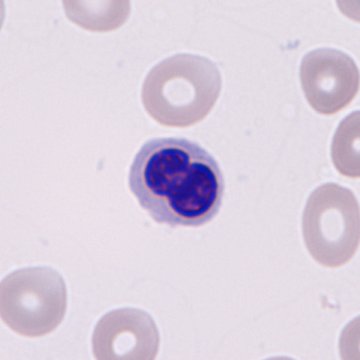

Peripheral blood film · cell of interest centered in the field.

Nucleated red blood cell.